Romanowsky-type stain. 400 by 400 pixels. Peripheral blood smear:
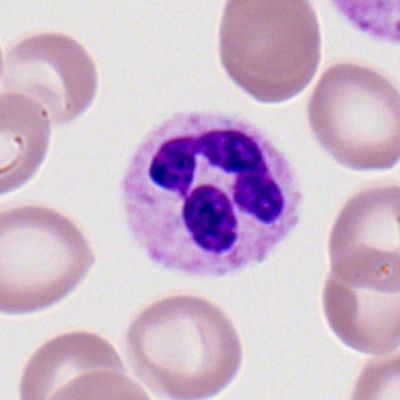

The cell shown is a neutrophil (segmented).